Brightfield, 40× oil-immersion objective. Bone marrow smear: 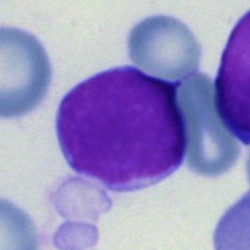
Q: Which cell type is shown here?
A: A lymphocyte.